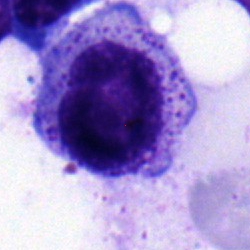
Cell at the center identified as a promyelocyte.